Image size 250×250. Bone marrow smear
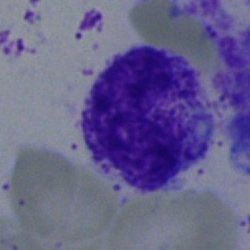
Specimen: bone marrow smear.
Cell type: band neutrophil.
Lineage: myeloid.